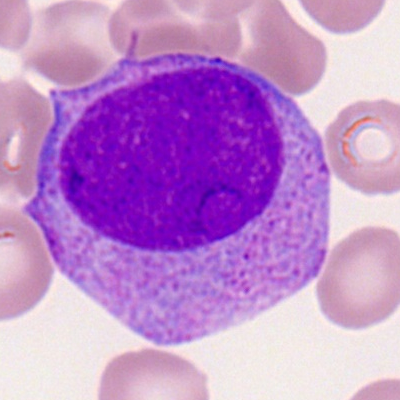Q: What is shown here?
A: This is a promyelocyte.